Bone marrow smear — 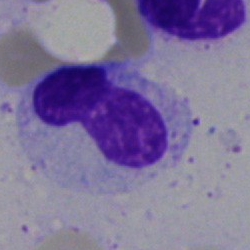
Showing a band neutrophil.